Bone marrow smear: 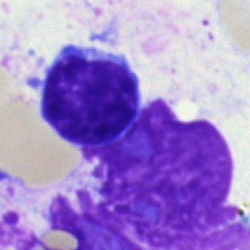

Impression → lymphocyte.